Bone marrow aspirate smear.
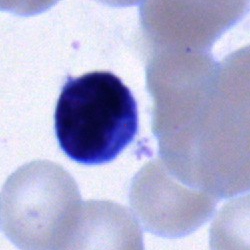

Lymphocyte.